Bone marrow aspirate smear.
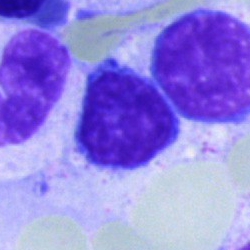

The cell shown is a lymphocyte.